Bone marrow smear — 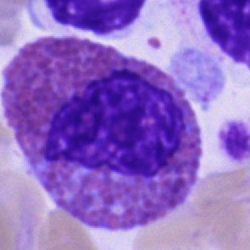Cell: eosinophilic granulocyte.